Peripheral blood film
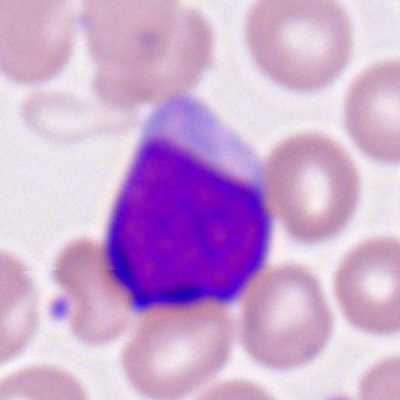

Q: Identify the cell.
A: A myeloblast.